Bone marrow aspirate smear — 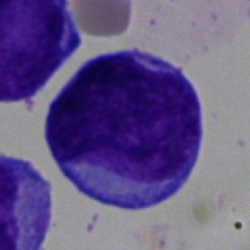
Showing a blast cell.